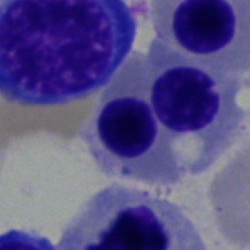
Morphological class = erythroblast.